Bone marrow aspirate smear; single-cell crop; 250×250 px
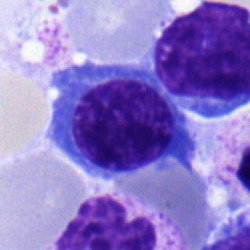

Nucleated red cell.